Bone marrow smear
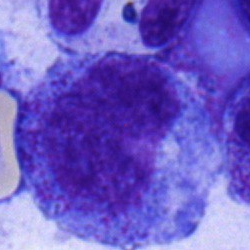Cell at the center identified as a promyelocyte.